MGG-stained · bone marrow aspirate smear
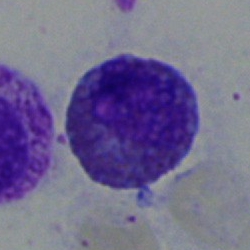Cell — eosinophilic granulocyte.